Bone marrow aspirate smear · image size 250×250 · brightfield, 40× oil-immersion objective — 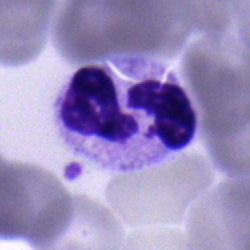Cell = neutrophil (segmented).